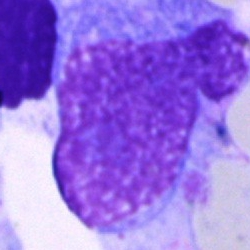The cell shown is an artifact.